Peripheral blood film; M8 digital microscope (Precipoint), 100× oil immersion.
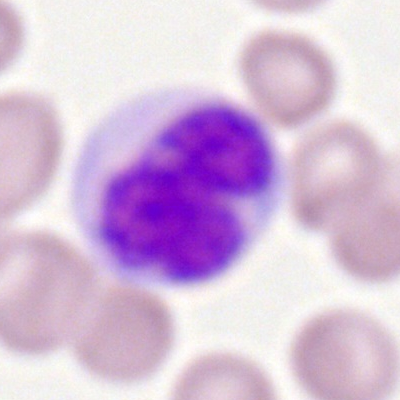
{"cell_type": "monocyte"}